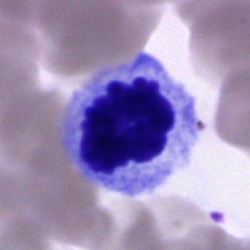Unidentifiable cell.